Bone marrow aspirate smear. Single-cell crop: 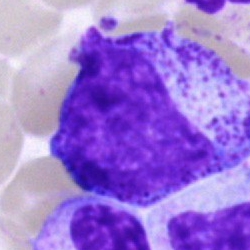
Showing a promyelocyte.